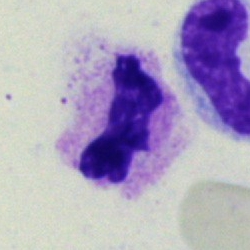
Specimen: bone marrow aspirate smear.
Cell type: segmented neutrophil.